Peripheral blood film: 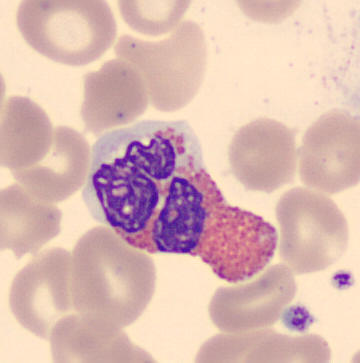 Morphology → eosinophil.